Bone marrow aspirate smear — 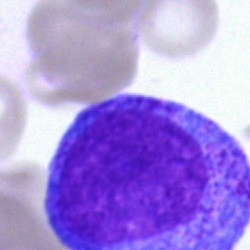Impression → progranulocyte.